Brightfield microscopy, 40× oil immersion; bone marrow aspirate smear
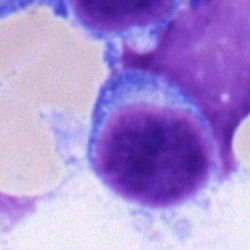

Classification — lymphocyte.